Bone marrow smear · Pappenheim-stained · image size 250×250:
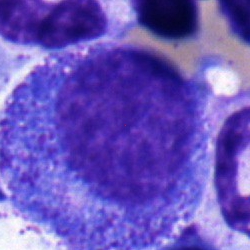Morphology consistent with a progranulocyte.